Bone marrow aspirate smear; cropped around one cell: 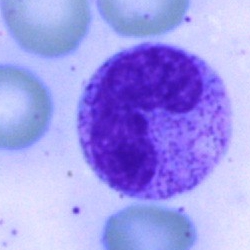Specimen: bone marrow smear.
Cell type: stab cell.
Lineage: myeloid.